Bone marrow aspirate smear — 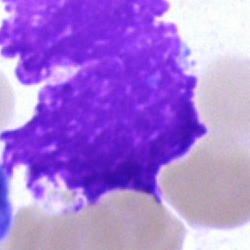 Morphology consistent with an artifact.